Bone marrow aspirate smear; cropped around one cell; brightfield, 40× oil-immersion objective
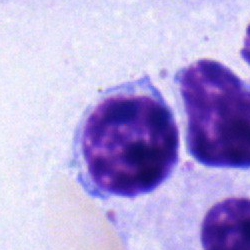Lymphocyte.